May-Grünwald-Giemsa/Pappenheim stain; bone marrow smear: 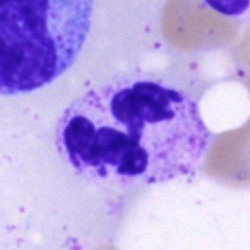Morphological class = segmented neutrophil.